250 by 250 pixels; bone marrow aspirate smear; cell of interest centered in the field.
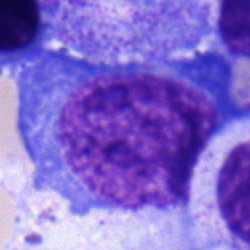 Morphological class — proerythroblast.